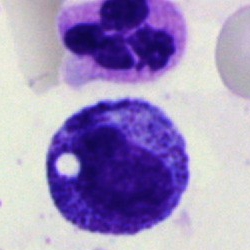 Impression — metamyelocyte.